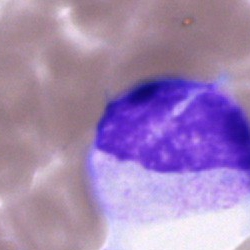Single-cell crop from a bone marrow smear: unidentifiable cell.